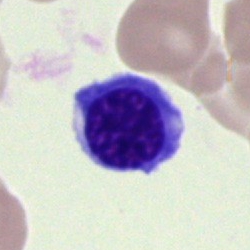Specimen: bone marrow aspirate smear.
Morphological class: normoblast.
Lineage: erythroid.